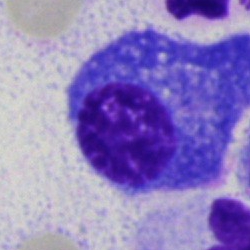

Showing a plasmacyte.